Bone marrow aspirate smear.
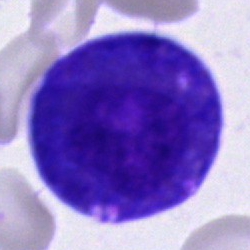 Specimen: bone marrow smear.
Morphological class: promyelocyte.
Lineage: myeloid.